Bone marrow aspirate smear.
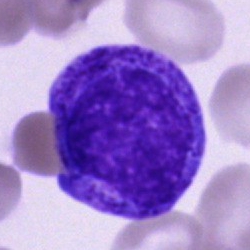

Specimen: bone marrow aspirate smear.
Morphological class: promyelocyte.